Bone marrow smear — 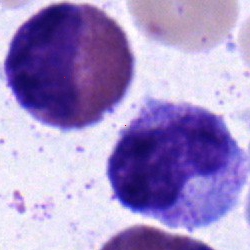 Cell — metamyelocyte.